Bone marrow aspirate smear — 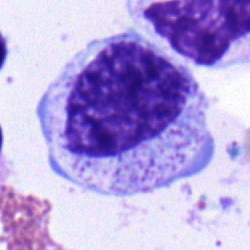Cell: myelocyte.